Bone marrow aspirate smear
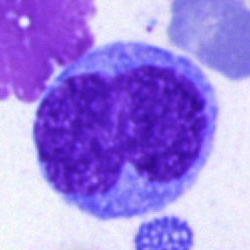

Specimen: bone marrow smear.
Morphological class: monocyte.
Lineage: myeloid.